Bone marrow aspirate smear · image size 250×250:
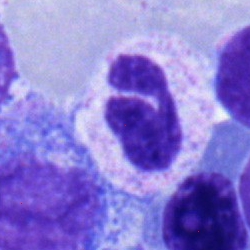

{"cell_type": "polymorphonuclear neutrophil", "lineage": "myeloid"}